Image size 250×250 · bone marrow smear.
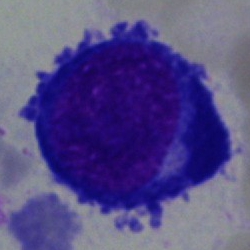
{"cell_type": "proerythroblast"}